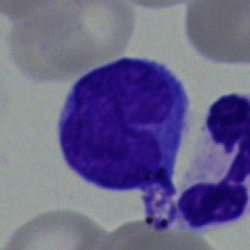 Q: Identify the cell.
A: It is a monocyte.